Bone marrow aspirate smear.
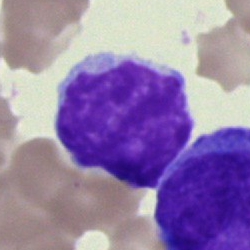
Morphology → lymphocyte.